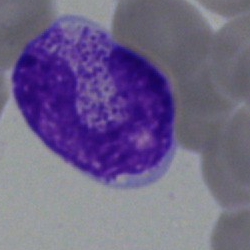
Specimen: bone marrow smear.
Classification: neutrophil (band).
Lineage: myeloid.